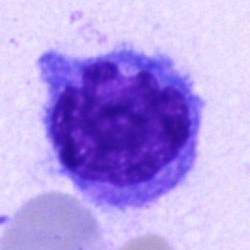 {"cell_type": "monocyte", "lineage": "myeloid"}